Bone marrow aspirate smear — 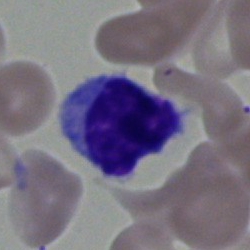 Showing a lymphocyte.